Cropped around one cell. Bone marrow smear — 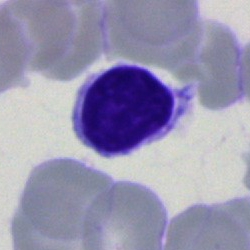
Impression — lymphocyte.